Bone marrow smear: 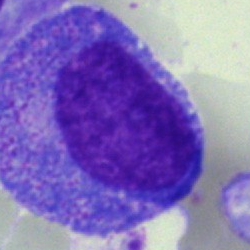Q: Identify the cell.
A: This is a promyelocyte.